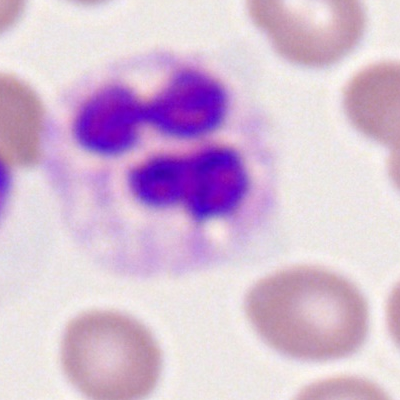
The classification is neutrophil (segmented).